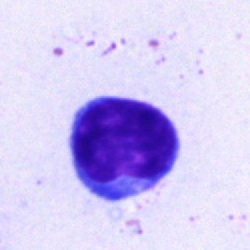

This is a lymphocyte.